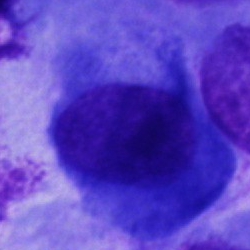

Impression → other cell.